Peripheral blood film; Romanowsky-stained; 100× oil immersion, 14.14 px/µm.
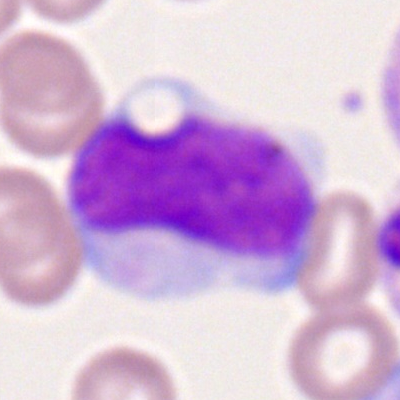 Q: What is the morphological classification of this cell?
A: This is a monocyte.